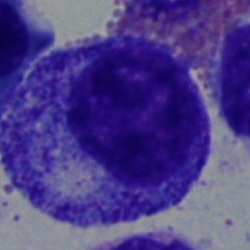

A progranulocyte on a bone marrow smear.